Bone marrow smear; single-cell crop; MGG-stained — 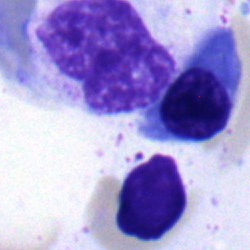 Morphology consistent with a band-form neutrophil.